Image size 250×250. Bone marrow smear. Brightfield, 40× oil-immersion objective — 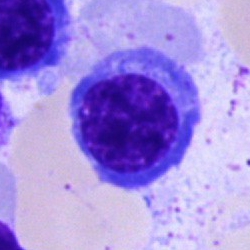Showing a nucleated red cell.